Bone marrow smear; 40× oil immersion
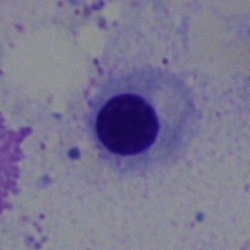{"cell_type": "nucleated red cell"}